250×250 · bone marrow aspirate smear:
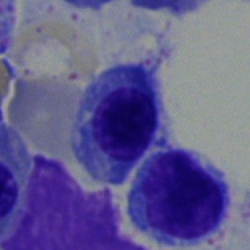
Q: What type of cell is this?
A: This is a nucleated red cell.